May-Grünwald-Giemsa/Pappenheim stain · 250 by 250 pixels · bone marrow aspirate smear — 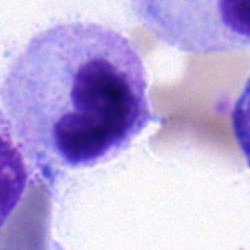 Morphological class = metamyelocyte.